Brightfield, 40× oil-immersion objective · bone marrow smear — 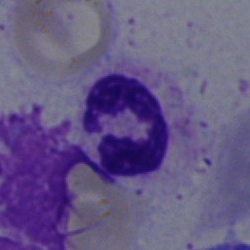

Cell at the center identified as a segmented neutrophil.